Bone marrow smear; May-Grünwald-Giemsa stain; brightfield, 40× oil-immersion objective
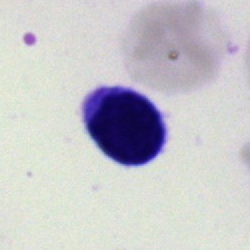 Morphology consistent with a lymphocyte.